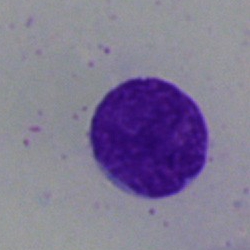 Morphology — lymphocyte.